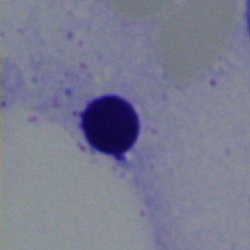This is an artifact.